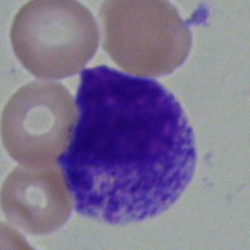

Specimen: bone marrow aspirate smear.
Classification: myelocyte.
Lineage: myeloid.